Bone marrow smear
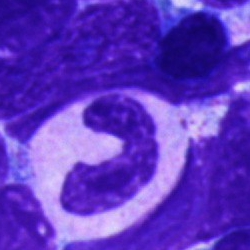
Specimen: bone marrow smear.
Cell: band-form neutrophil.